Bone marrow aspirate smear: 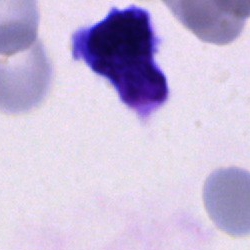
Q: What type of cell is this?
A: This is an unidentifiable cell.